Bone marrow smear
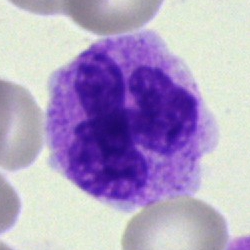
Specimen: bone marrow aspirate smear.
Cell type: neutrophil (segmented).